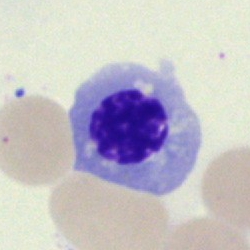 Specimen: bone marrow smear.
Cell: nucleated red blood cell.
Lineage: erythroid.